Bone marrow smear — 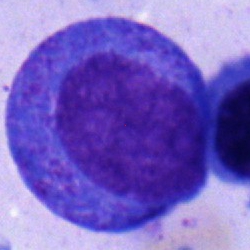 Q: Identify the cell.
A: This is a progranulocyte.